Bone marrow aspirate smear:
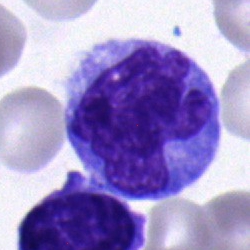
Cell type = monocyte.